250 by 250 pixels · bone marrow smear · cropped around one cell — 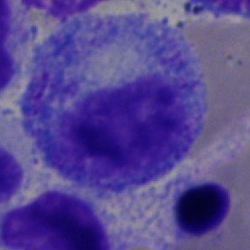
Showing a myelocyte.